Bone marrow smear:
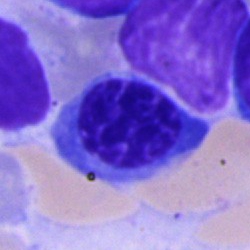
Q: What is the morphological classification of this cell?
A: It is a nucleated red blood cell.